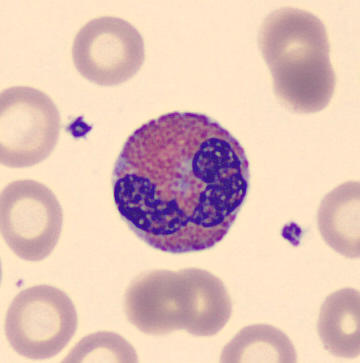

Peripheral blood smear; MGG stain; CellaVision DM96 digital cell image.

Morphological class = eosinophilic granulocyte.